Bone marrow smear; brightfield microscopy, 40× oil immersion:
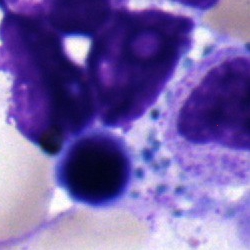Morphological class — myelocyte.